Bone marrow smear — 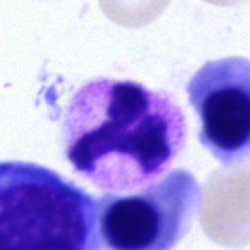

Specimen: bone marrow aspirate smear.
Classification: segmented neutrophil.